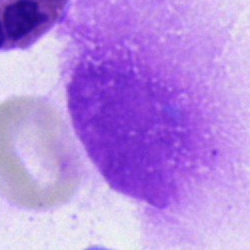Q: What is shown here?
A: This is an artifact.